Bone marrow aspirate smear: 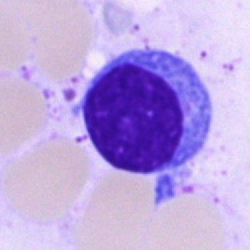 {"cell_type": "lymphocyte"}